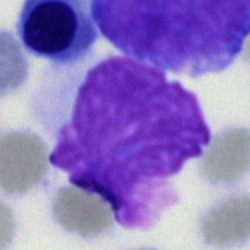

Showing an artifact.